Bone marrow aspirate smear:
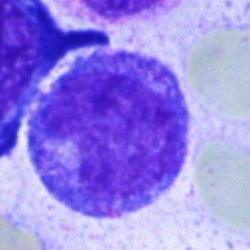 Impression — promyelocyte.